Brightfield, 40× oil-immersion objective; bone marrow smear:
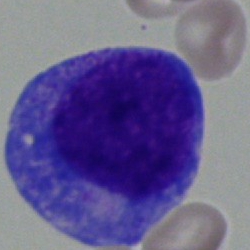
Cell at the center identified as a promyelocyte.